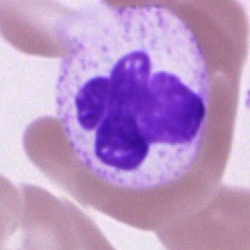
{"cell_type": "neutrophil (segmented)", "lineage": "myeloid"}